250 by 250 pixels; bone marrow aspirate smear
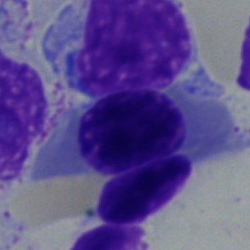
Showing a nucleated red cell.